Bone marrow smear. 40× oil immersion. Image size 250×250: 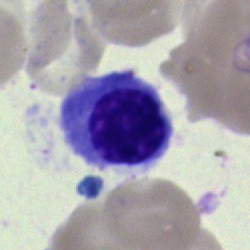
An erythroblast.